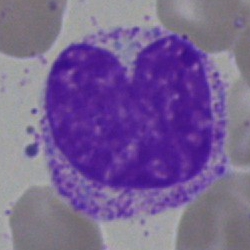 Q: What type of cell is this?
A: It is a metamyelocyte.